Single-cell crop. Bone marrow aspirate smear
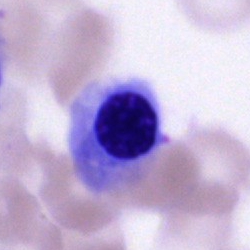

Morphology — nucleated red cell.